Bone marrow smear · brightfield microscopy, 40× oil immersion · May-Grünwald-Giemsa/Pappenheim stain: 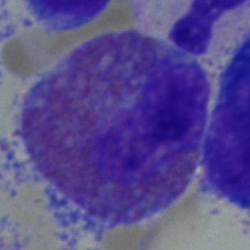{"cell_type": "eosinophilic granulocyte"}